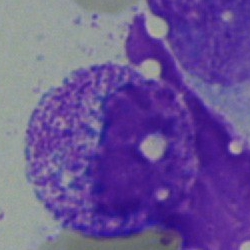 Specimen: bone marrow aspirate smear.
Classification: myelocyte.
Lineage: myeloid.